Bone marrow aspirate smear: 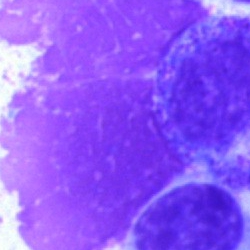

An artefact.